Bone marrow smear. 40× objective, oil immersion. Pappenheim-stained.
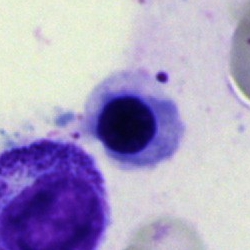
Morphology — erythroblast.